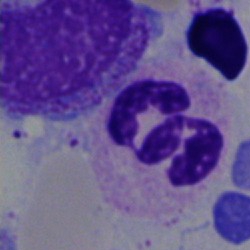
Impression → neutrophil (segmented).